Bone marrow smear:
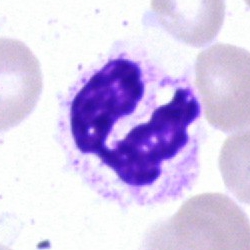
Q: What type of cell is this?
A: It is a polymorphonuclear neutrophil.